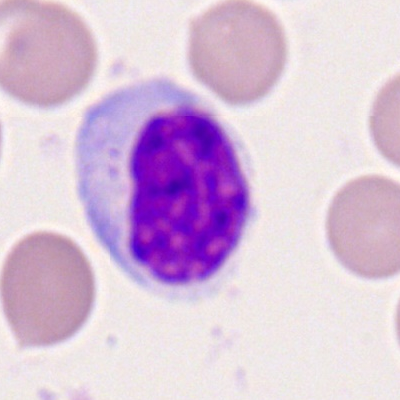Morphology → lymphocyte.